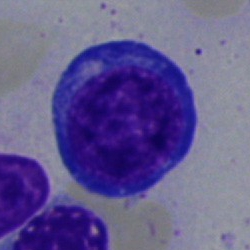
Bone marrow aspirate smear, cell at the center — nucleated red blood cell.